Bone marrow aspirate smear; May-Grünwald-Giemsa stain:
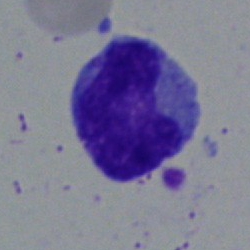

Specimen: bone marrow aspirate smear.
Classification: monocyte.